250 by 250 pixels. Bone marrow aspirate smear
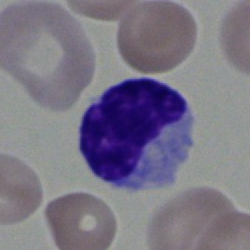
Morphological class: lymphocyte.